Bone marrow smear; 40× objective, oil immersion:
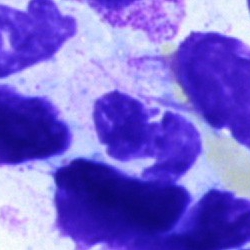Specimen: bone marrow smear.
Cell: polymorphonuclear neutrophil.
Lineage: myeloid.